Field centered on one cell; bone marrow aspirate smear
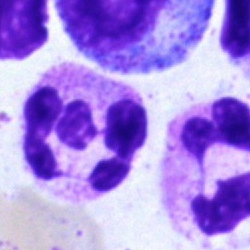

Cell type — polymorphonuclear neutrophil.